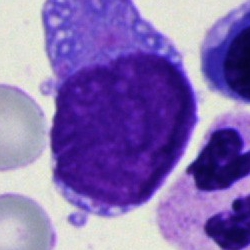 Single-cell crop from a bone marrow smear: blast.